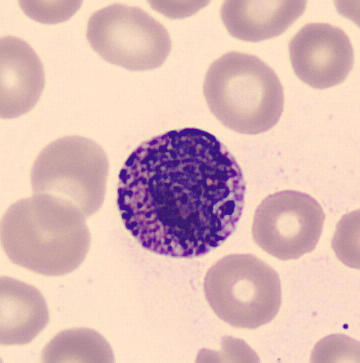
{"cell_type": "basophilic granulocyte"}

Peripheral blood smear; CellaVision DM96 digital cell image; 360×363.